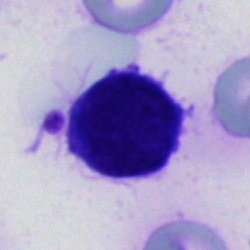 {"cell_type": "unidentifiable cell"}